Bone marrow aspirate smear
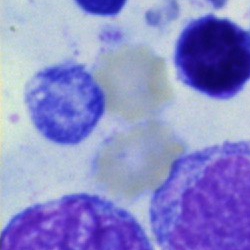
Q: What is shown here?
A: Artifact.